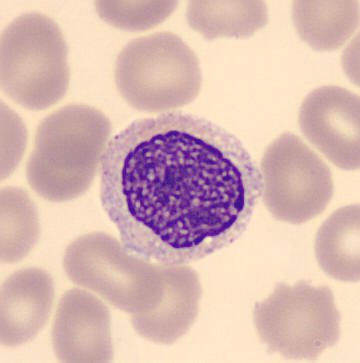 Classification — myelocyte.